Bone marrow smear; single-cell crop — 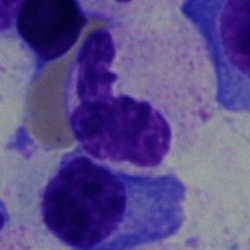
Morphology consistent with a neutrophil (segmented).